Bone marrow aspirate smear; May-Grünwald-Giemsa/Pappenheim stain: 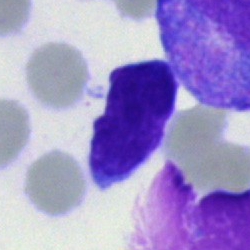Specimen: bone marrow smear.
Cell type: blast.